Bone marrow aspirate smear:
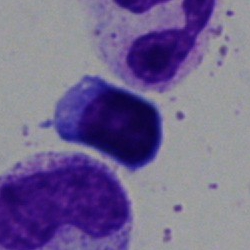 The cell shown is a lymphocyte.